Cropped around one cell; bone marrow aspirate smear — 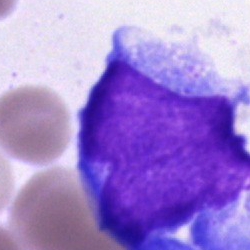
Q: What is the morphological classification of this cell?
A: It is a blast.